Bone marrow smear. Image size 250×250:
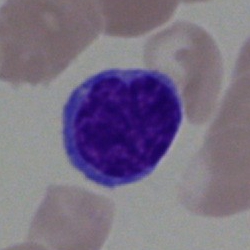
Cell — lymphocyte.